400 by 400 pixels; peripheral blood smear; Romanowsky-stained: 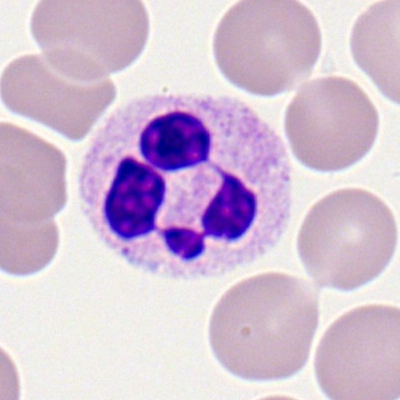

Classification = polymorphonuclear neutrophil.